Bone marrow aspirate smear
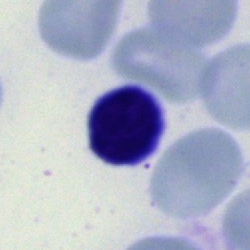The cell is lymphocyte.